Bone marrow aspirate smear
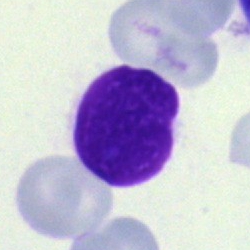

The morphological class is lymphocyte.